Bone marrow aspirate smear · brightfield microscopy, 40× oil immersion — 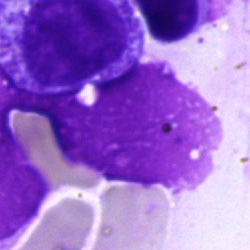Artefact.